Bone marrow aspirate smear:
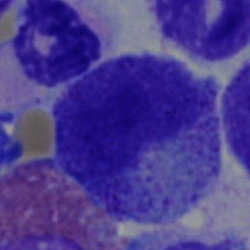

Q: What type of cell is this?
A: It is a myelocyte.